Cell of interest centered in the field. Bone marrow smear. MGG-stained
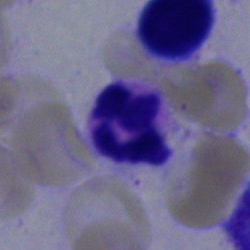 Morphological class: neutrophil (segmented).